Peripheral blood film · Romanowsky-type stain · single-cell crop
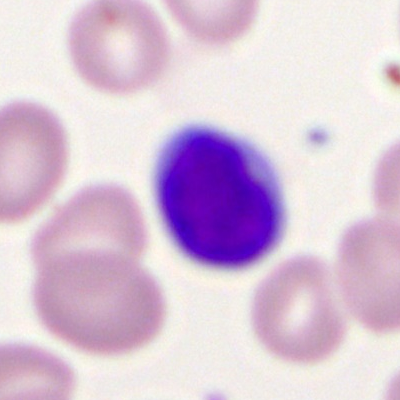

{"cell_type": "typical lymphocyte"}